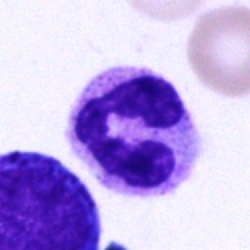The cell shown is a neutrophil (segmented).